Bone marrow aspirate smear.
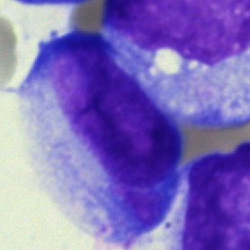 Cell = blast cell.